Cropped around one cell · bone marrow aspirate smear:
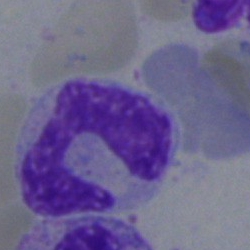

Specimen: bone marrow aspirate smear.
Cell: band neutrophil.
Lineage: myeloid.